Bone marrow aspirate smear · image size 250×250 · brightfield microscopy, 40× oil immersion — 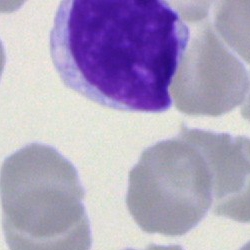
Cell — lymphocyte.